Peripheral blood film — 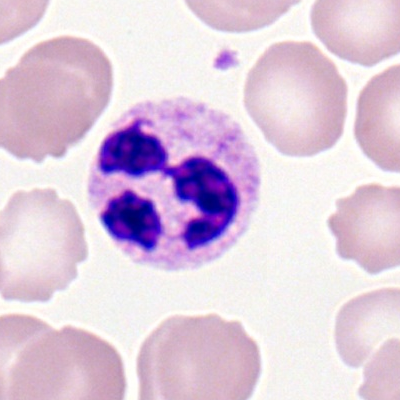 Q: What type of cell is this?
A: A segmented neutrophil.